MGG-stained · bone marrow aspirate smear.
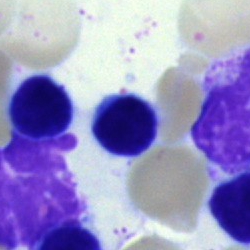
Impression → lymphocyte.